Peripheral blood film · May-Grünwald-Giemsa-stained — 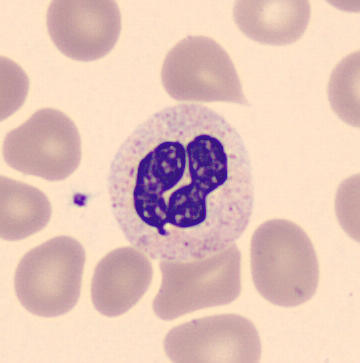
A band neutrophil.